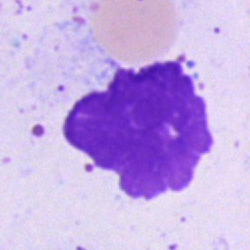
Artefact.